Bone marrow smear; cell of interest centered in the field; May-Grünwald-Giemsa/Pappenheim stain
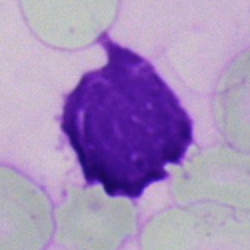

Morphology consistent with an artifact.